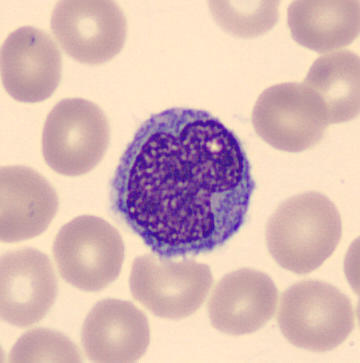Cell of interest centered in the field · peripheral blood film · 360 by 363 pixels. Identified as a monocyte.